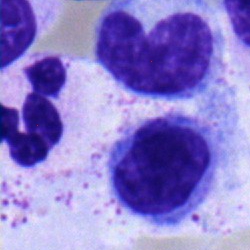 Cell at the center identified as a neutrophil (segmented).